Bone marrow smear
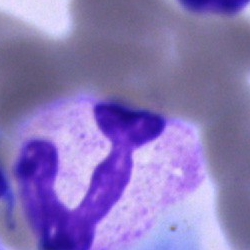

Classification = neutrophil (segmented).